May-Grünwald-Giemsa/Pappenheim stain · bone marrow smear:
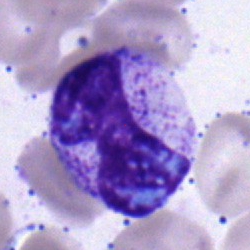A neutrophil (band).